250 by 250 pixels. Bone marrow aspirate smear.
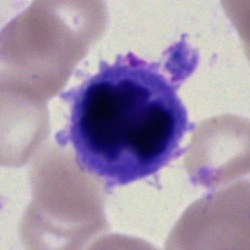
Morphology consistent with a nucleated red blood cell.